Bone marrow smear
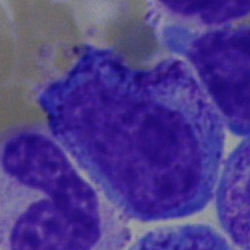
A progranulocyte.